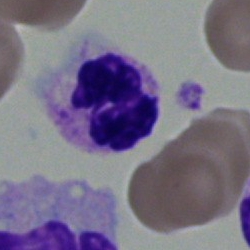Specimen: bone marrow smear.
Cell type: segmented neutrophil.